Bone marrow smear — 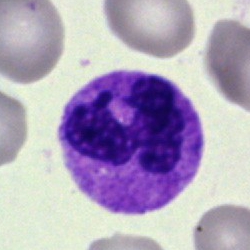 Cell at the center identified as a polymorphonuclear neutrophil.